Bone marrow aspirate smear — 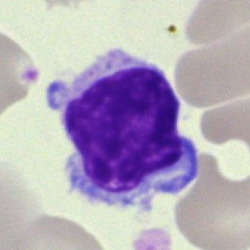 Showing a lymphocyte.